Bone marrow smear.
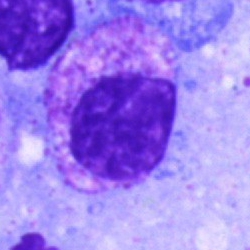 A myelocyte.